Bone marrow smear; cropped around one cell — 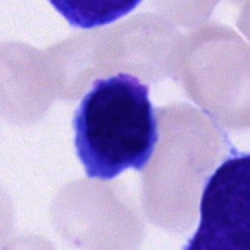Specimen: bone marrow aspirate smear.
Cell type: unidentifiable cell.